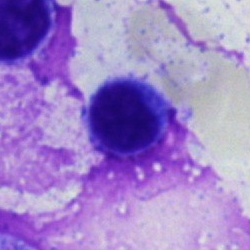 A lymphocyte on a bone marrow smear.